250 by 250 pixels; bone marrow smear; Pappenheim-stained: 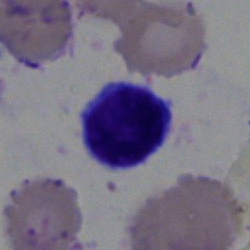 Cell = lymphocyte.